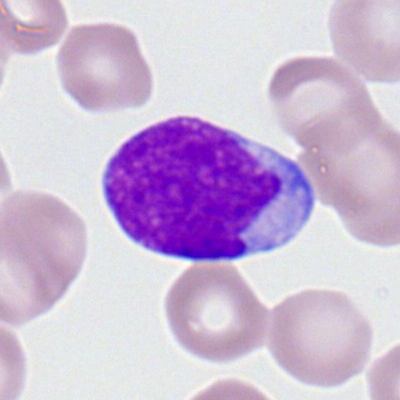Specimen: peripheral blood smear.
Classification: myeloid blast.